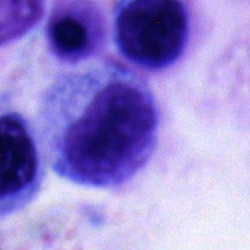Cell: myelocyte.